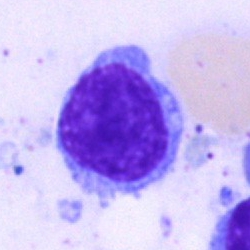 The cell shown is a lymphocyte.